Bone marrow aspirate smear. Field centered on one cell.
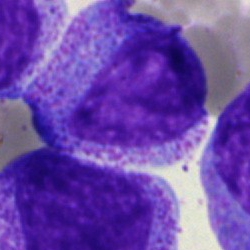

Q: What is shown here?
A: Progranulocyte.